Bone marrow smear. 40× objective, oil immersion. Single-cell crop:
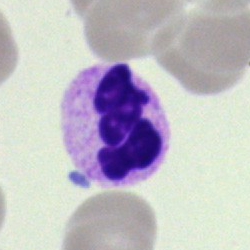Q: Identify the cell.
A: It is a segmented neutrophil.